MGG-stained; 250×250 px; bone marrow smear
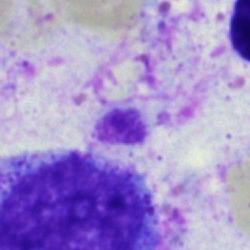

An artefact.